Pappenheim-stained. Bone marrow smear: 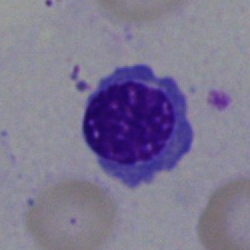Specimen: bone marrow aspirate smear.
Morphological class: nucleated red cell.
Lineage: erythroid.